Peripheral blood film; brightfield, 100× oil-immersion objective — 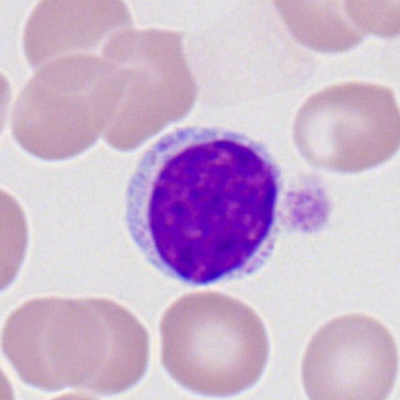
Specimen: peripheral blood smear.
Cell type: typical lymphocyte.